Bone marrow aspirate smear
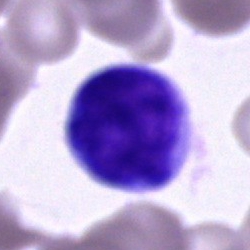The cell is unidentifiable cell.